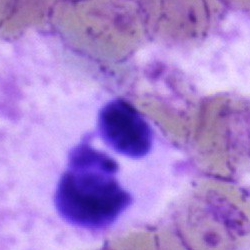The cell shown is a polymorphonuclear neutrophil.